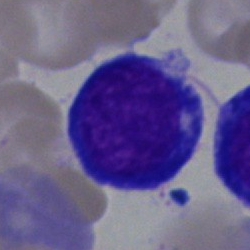

A nucleated red blood cell.